Bone marrow aspirate smear
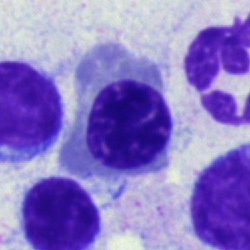Nucleated red cell.